Bone marrow aspirate smear · 250 by 250 pixels · Pappenheim-stained.
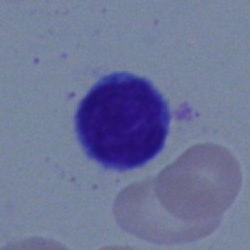
Cell type: lymphocyte.